Peripheral blood smear: 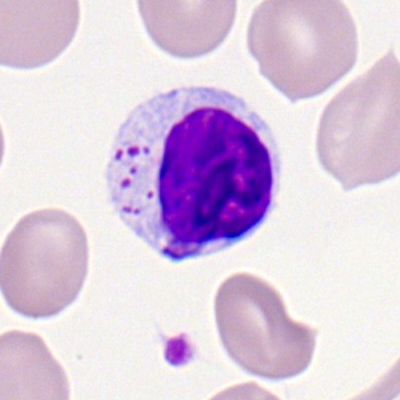The cell shown is a lymphocyte.